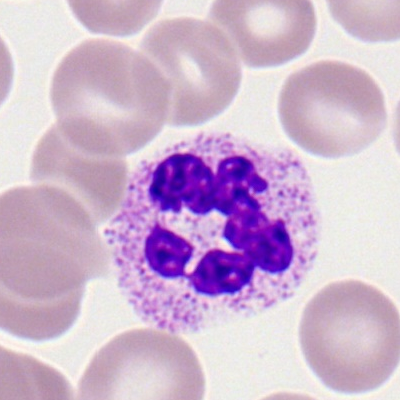Q: What is shown here?
A: This is a neutrophil (segmented).